Bone marrow smear · field centered on one cell: 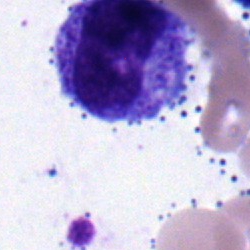
Q: What is the morphological classification of this cell?
A: It is a metamyelocyte.